Bone marrow smear — 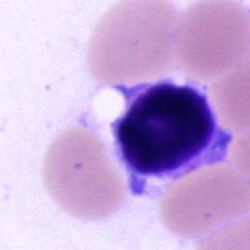
Morphological class — lymphocyte.